Bone marrow smear; 250 by 250 pixels.
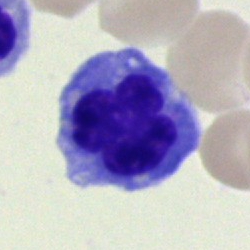
Specimen: bone marrow smear.
Cell: nucleated red cell.